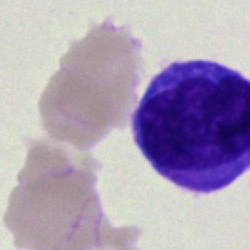This is a blast.